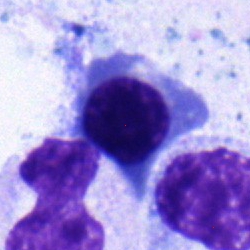 Cell = normoblast.